Bone marrow aspirate smear. 40× oil immersion. Pappenheim-stained
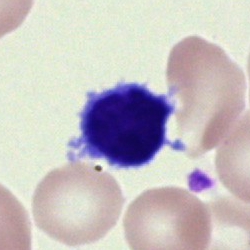 Classification = lymphocyte.